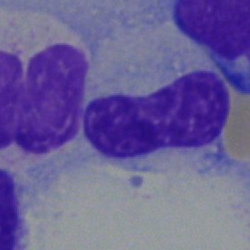 Q: Which cell type is shown here?
A: A band neutrophil.